Bone marrow smear.
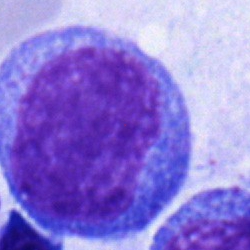

Q: What cell is this?
A: It is a blast cell.